Bone marrow smear — 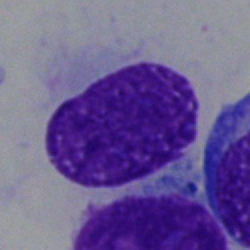Q: What is shown here?
A: An artefact.